Bone marrow smear:
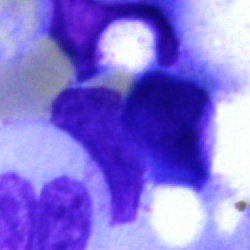Morphology consistent with an artifact.